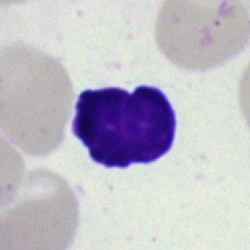 Single-cell crop from a bone marrow smear: artifact.